Bone marrow aspirate smear. Field centered on one cell.
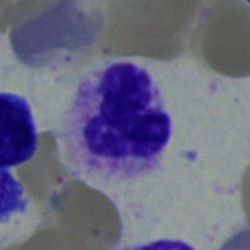
The cell type is polymorphonuclear neutrophil.